May-Grünwald-Giemsa/Pappenheim stain. Bone marrow aspirate smear. 250×250:
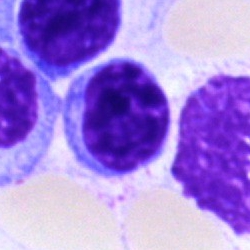Morphological class — lymphocyte.